Pappenheim-stained. Bone marrow smear: 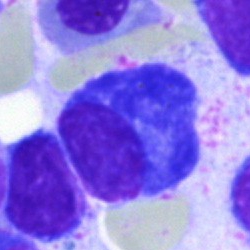
Plasma cell.